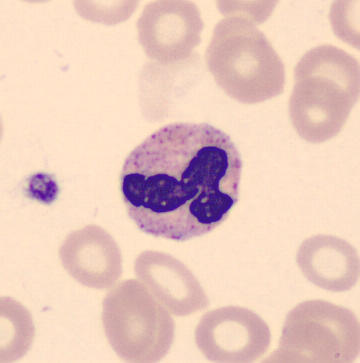Morphological class: neutrophil (band).